Bone marrow aspirate smear. 250×250 px:
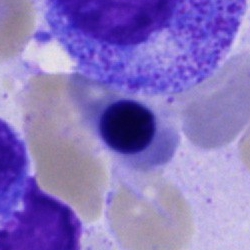
The classification is nucleated red blood cell.